Peripheral blood smear:
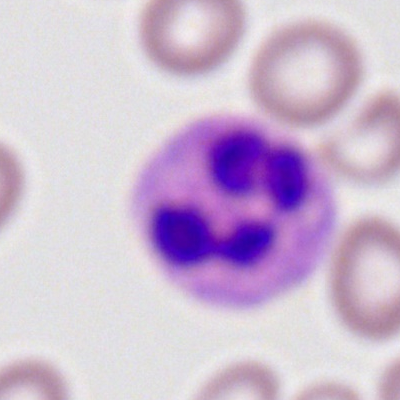

The cell shown is a neutrophil (segmented).